Bone marrow aspirate smear · 250×250 px · single-cell crop:
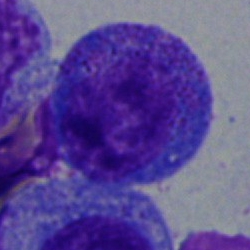Showing a promyelocyte.